Bone marrow smear
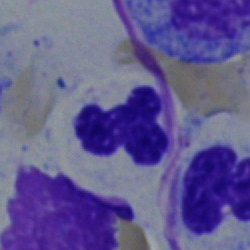 Specimen: bone marrow aspirate smear.
Morphological class: polymorphonuclear neutrophil.
Lineage: myeloid.